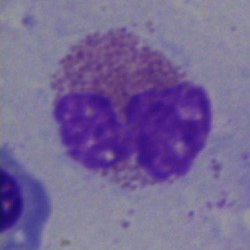 Morphology consistent with an eosinophilic granulocyte.